Bone marrow smear — 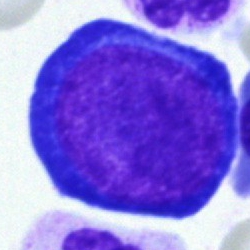

A pronormoblast.